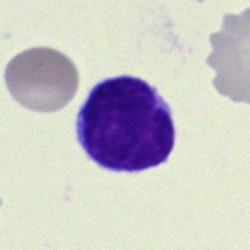
Morphology → lymphocyte.